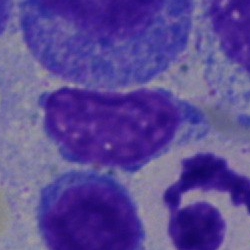
Specimen: bone marrow smear.
Cell: unidentifiable cell.